Bone marrow smear; cropped around one cell — 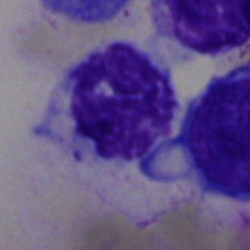

Specimen: bone marrow aspirate smear.
Classification: artefact.